Bone marrow smear — 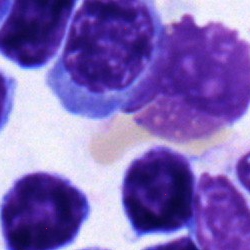
Showing a nucleated red cell.